Bone marrow smear. May-Grünwald-Giemsa stain
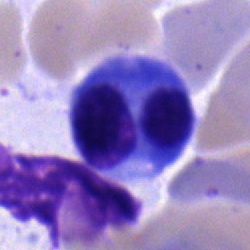

Morphology consistent with a nucleated red cell.